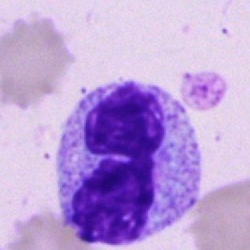
Morphological class: polymorphonuclear neutrophil.